Bone marrow aspirate smear.
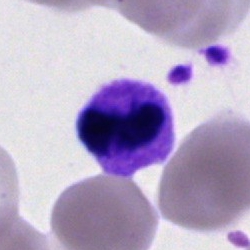 Q: Identify the cell.
A: A neutrophil (segmented).